Cropped around one cell · peripheral blood film
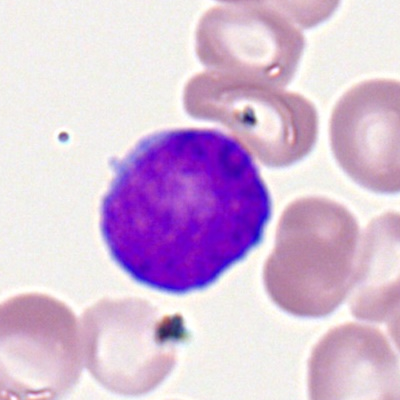 A myeloid blast.